Bone marrow aspirate smear; Pappenheim-stained: 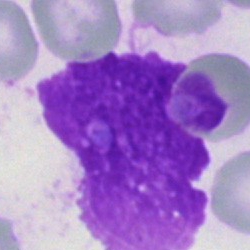{"cell_type": "artefact"}